Cropped around one cell. 250×250. Bone marrow smear:
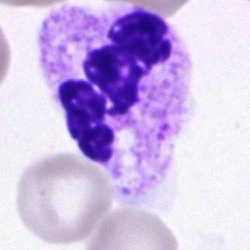 Q: What type of cell is this?
A: It is a neutrophil (segmented).